360×363 px · peripheral blood smear · May Grünwald-Giemsa stain — 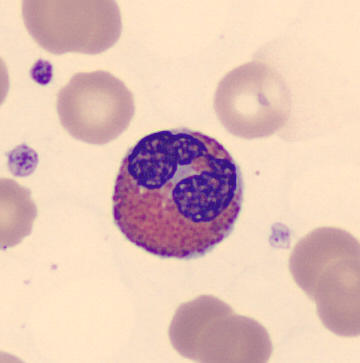
Morphology → eosinophilic granulocyte.